Brightfield microscopy, 40× oil immersion; bone marrow aspirate smear
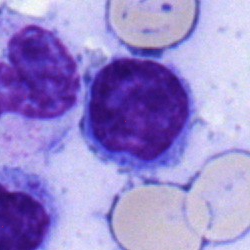 Q: What cell is this?
A: This is a lymphocyte.